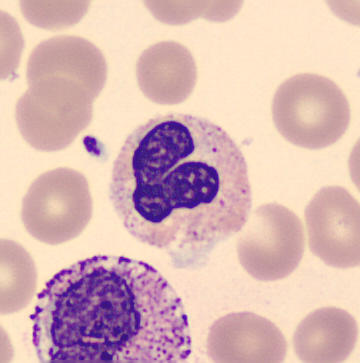 Impression — segmented neutrophil.

Acquisition: Peripheral blood film.